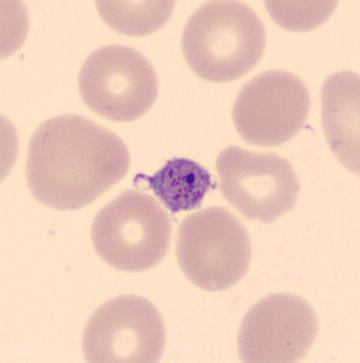Classification — platelet.
Peripheral blood smear; May-Grünwald-Giemsa-stained.